Image size 250×250; bone marrow aspirate smear; single-cell crop
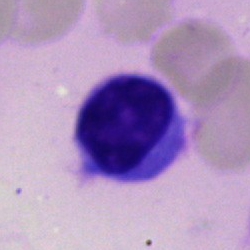

This is a lymphocyte.